Peripheral blood film: 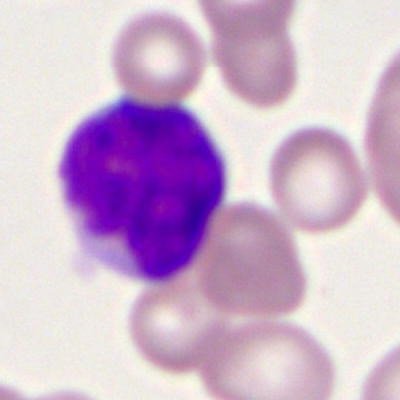
Morphology → myeloid blast.